Bone marrow aspirate smear · 40× oil immersion: 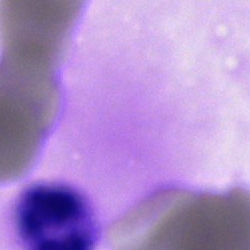
The cell shown is a segmented neutrophil.